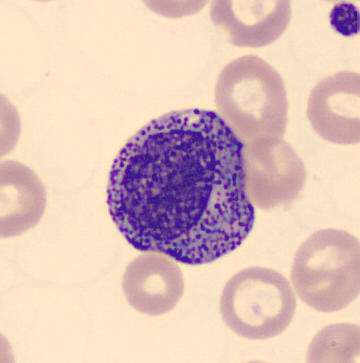
Cell at the center identified as a myelocyte. Peripheral blood smear. MGG stain.